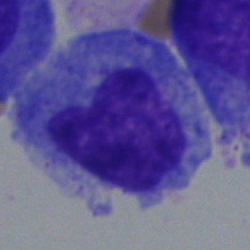

The classification is myelocyte.